Bone marrow aspirate smear; cropped around one cell.
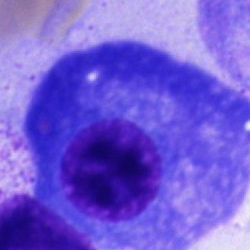

{"cell_type": "plasmacyte", "lineage": "lymphoid"}